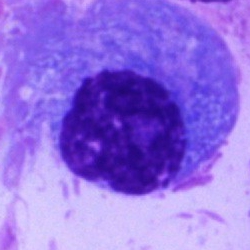Showing a plasmacyte.